Bone marrow smear.
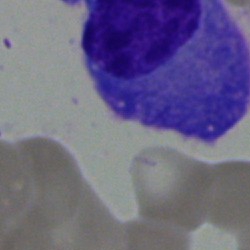 A plasmacyte.